Bone marrow aspirate smear · cropped around one cell: 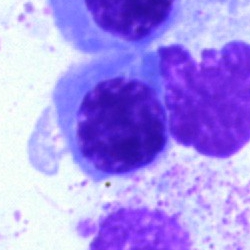This is an erythroblast.